Bone marrow aspirate smear; brightfield, 40× oil-immersion objective:
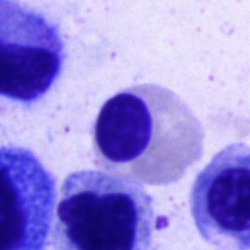
Showing a normoblast.